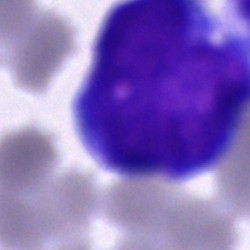Specimen: bone marrow smear.
Cell type: blast.